Romanowsky-type stain; peripheral blood film: 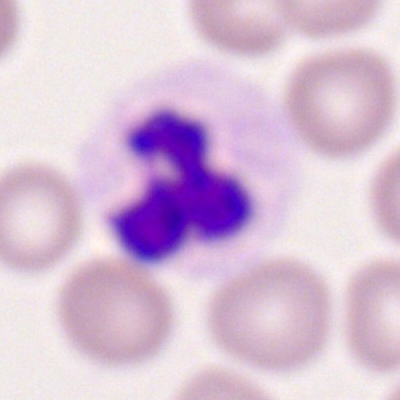Morphology consistent with a polymorphonuclear neutrophil.